Bone marrow aspirate smear.
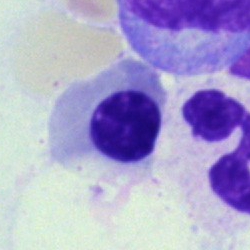The morphological class is erythroblast.